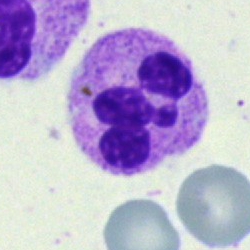Morphology consistent with a neutrophil (segmented).